Bone marrow smear
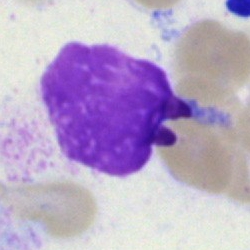

This is an artefact.